Pappenheim-stained; bone marrow aspirate smear — 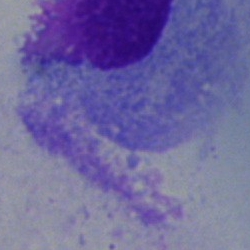

Morphology consistent with an artefact.